Bone marrow aspirate smear:
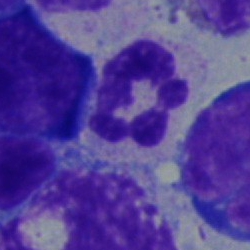Morphological class: neutrophil (segmented).